Bone marrow aspirate smear
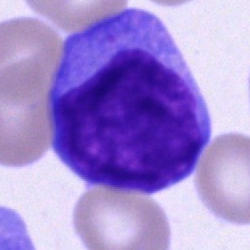

Cell = blast.